Bone marrow aspirate smear.
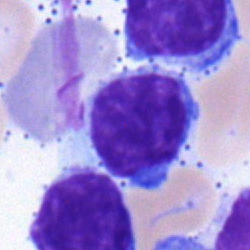 Cell at the center identified as a lymphocyte.